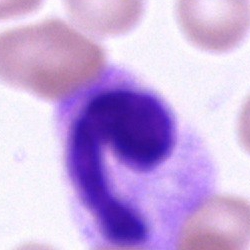

The cell shown is a polymorphonuclear neutrophil.